Bone marrow aspirate smear. 250×250 px. Cell of interest centered in the field
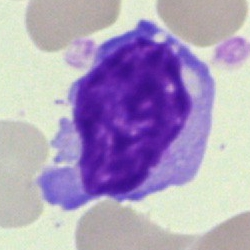Cell type: lymphocyte.